Bone marrow smear — 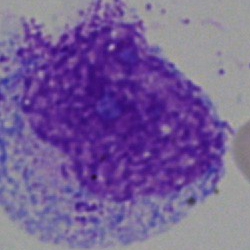
This is an artifact.